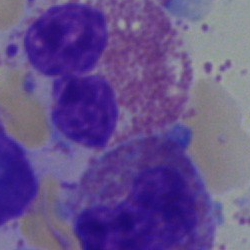 Morphology → eosinophilic granulocyte.